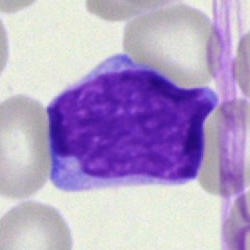

The classification is blast.